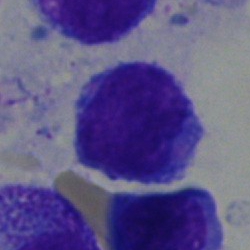

Specimen: bone marrow smear.
Cell type: lymphocyte.
Lineage: lymphoid.